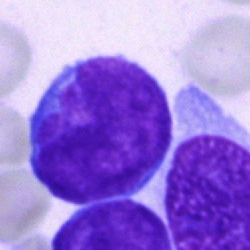 Cell: blast.